Bone marrow smear — 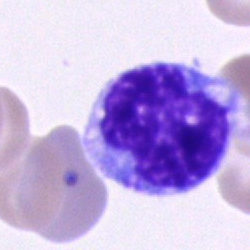 Morphological class — monocyte.